Bone marrow aspirate smear — 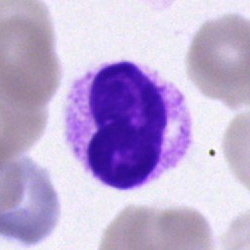

{"cell_type": "artefact"}